Bone marrow aspirate smear
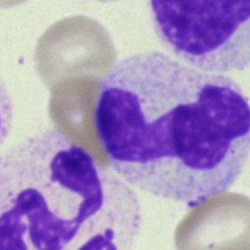
Classification — neutrophil (segmented).